Bone marrow smear · brightfield microscopy, 40× oil immersion · 250 by 250 pixels.
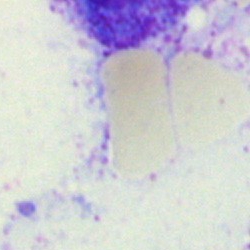This is an artefact.